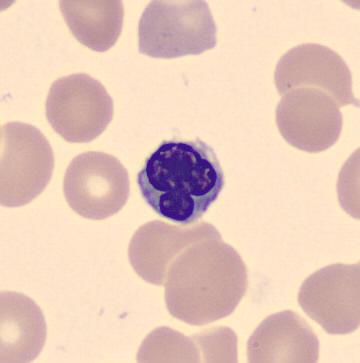Q: What is this?
A: This is an erythroblast.